Bone marrow smear.
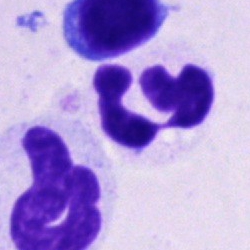
Cell at the center identified as a polymorphonuclear neutrophil.